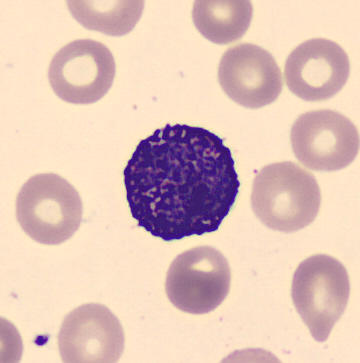
{"cell_type": "basophilic granulocyte"}